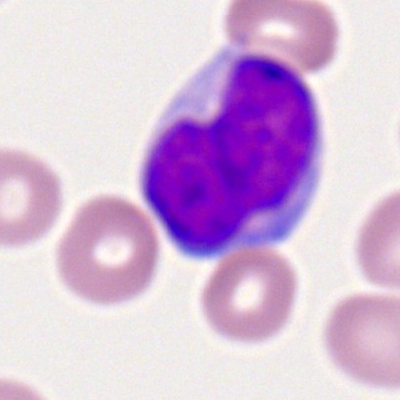Cell at the center identified as a myeloid blast.